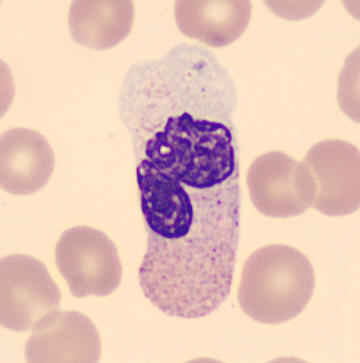
Specimen: peripheral blood film.
Cell type: neutrophil (segmented).
Lineage: myeloid.